Peripheral blood film:
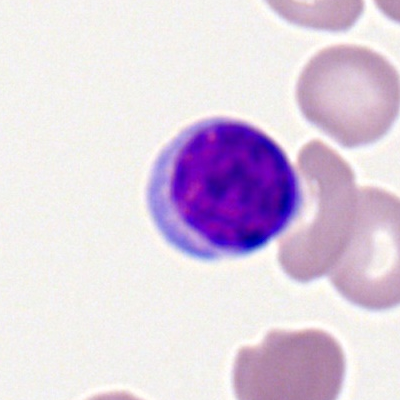{"cell_type": "typical lymphocyte", "lineage": "lymphoid"}